Bone marrow smear: 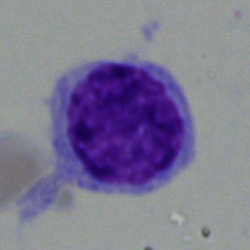 This is a hairy cell.